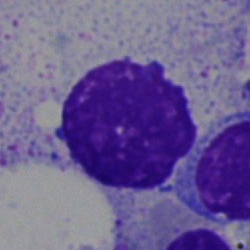 Cell = artefact.